Image size 250×250 · bone marrow aspirate smear · single-cell crop
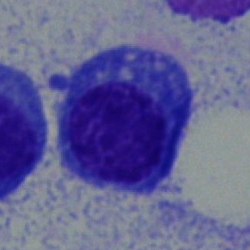Q: Which cell type is shown here?
A: It is a plasmacyte.